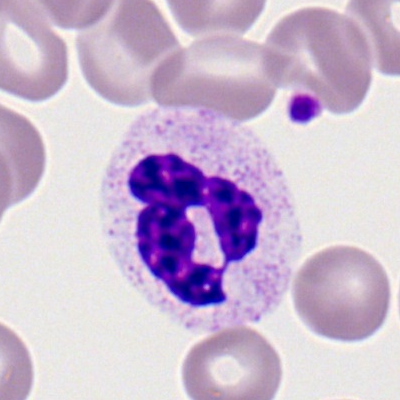

Specimen: peripheral blood film.
Cell: neutrophil (segmented).